Romanowsky-type stain. Peripheral blood film — 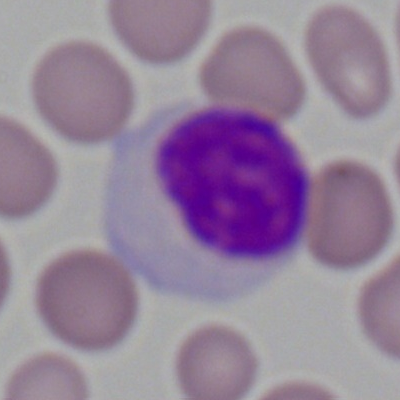Morphological class — typical lymphocyte.